Bone marrow aspirate smear
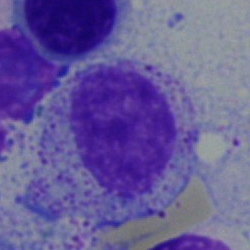 Q: Identify the cell.
A: A myelocyte.